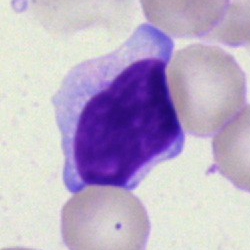
Single-cell crop from a bone marrow smear: lymphocyte.